Bone marrow aspirate smear
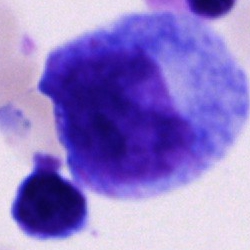

Morphological class — promyelocyte.